Bone marrow smear.
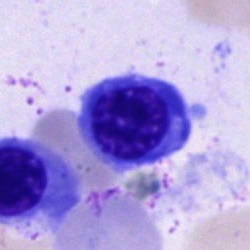 Cell type — normoblast.